Field centered on one cell; bone marrow aspirate smear — 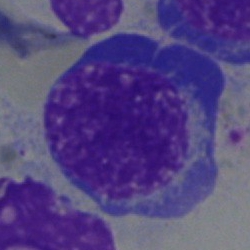
The morphological class is normoblast.